Cell of interest centered in the field. Bone marrow aspirate smear: 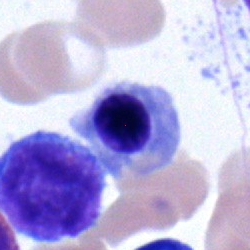

The cell type is normoblast.